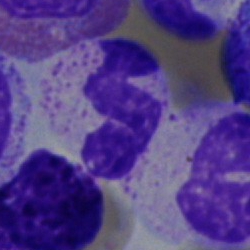Cell = neutrophil (segmented).